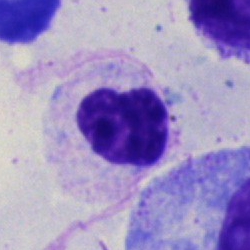 Cell at the center identified as a myelocyte.